Bone marrow smear — 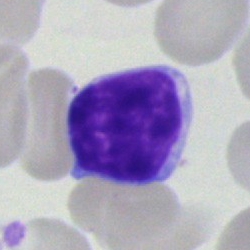
Cell: lymphocyte.